Brightfield microscopy, 40× oil immersion; bone marrow aspirate smear.
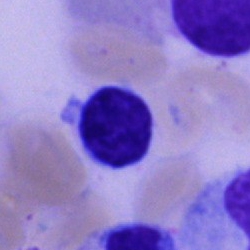
The cell type is lymphocyte.